250 by 250 pixels; 40× oil immersion; bone marrow aspirate smear — 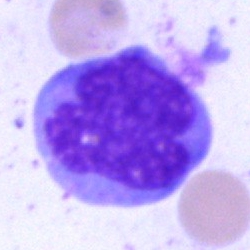

The cell type is monocyte.